Bone marrow smear. May-Grünwald-Giemsa/Pappenheim stain: 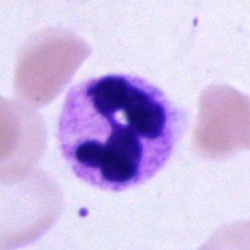 Q: What cell is this?
A: This is a polymorphonuclear neutrophil.